Bone marrow aspirate smear:
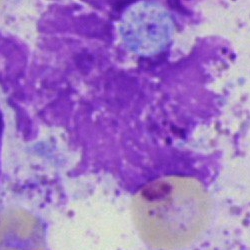 Classification — artefact.